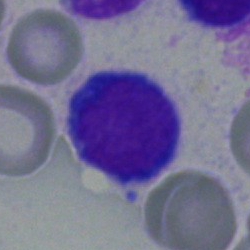 The cell shown is a lymphocyte.